Bone marrow smear; 250 by 250 pixels: 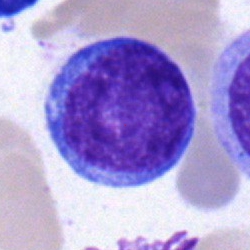 Impression → blast.